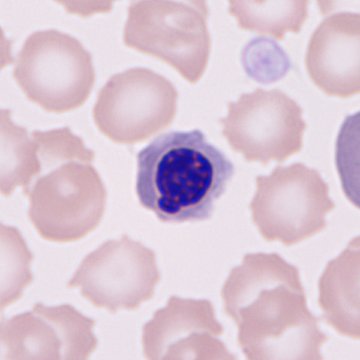
Acquisition: Peripheral blood smear. This is a nucleated red blood cell.